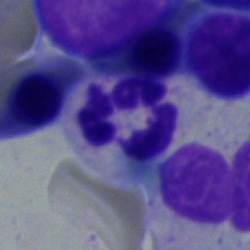
A segmented neutrophil on a bone marrow smear.